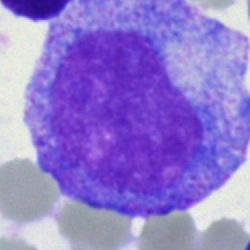Showing a progranulocyte.